Bone marrow smear — 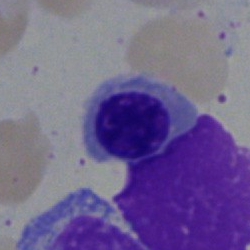 Q: Identify the cell.
A: A normoblast.